Bone marrow smear; single-cell crop; 40× oil immersion.
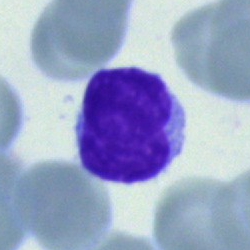

Classification = lymphocyte.